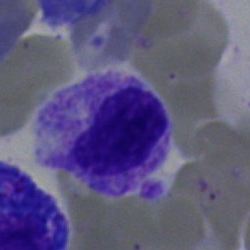

Cell: myelocyte.